Bone marrow aspirate smear.
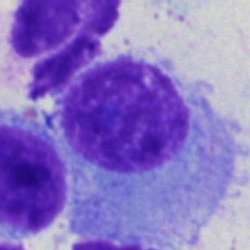The cell shown is a plasmacyte.